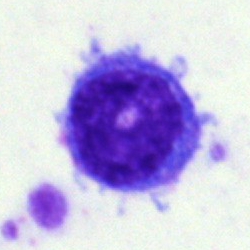Cell type — blast cell.